40× objective, oil immersion. May-Grünwald-Giemsa stain. Bone marrow smear.
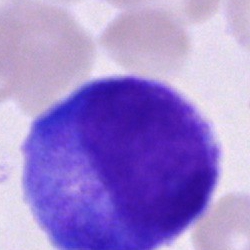Cell type = promyelocyte.